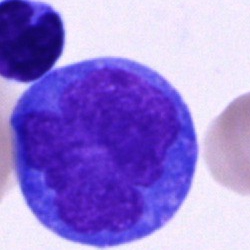 Morphology consistent with a blast.